Bone marrow smear:
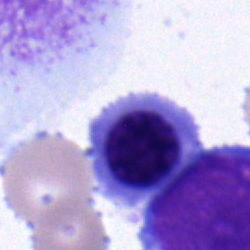

{"cell_type": "nucleated red blood cell", "lineage": "erythroid"}